Bone marrow aspirate smear — 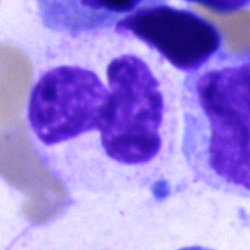

Specimen: bone marrow smear.
Morphological class: segmented neutrophil.